Field centered on one cell · bone marrow aspirate smear · MGG-stained — 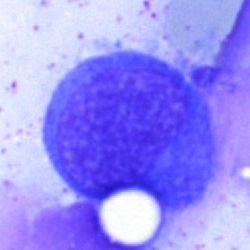

Unidentifiable cell.